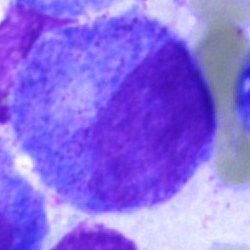

Specimen: bone marrow smear.
Morphological class: progranulocyte.
Lineage: myeloid.